Image size 250×250; cell of interest centered in the field; bone marrow aspirate smear — 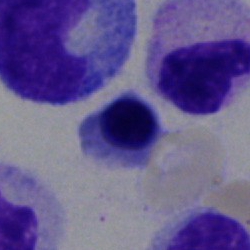

Specimen: bone marrow aspirate smear.
Cell: nucleated red cell.